Bone marrow smear.
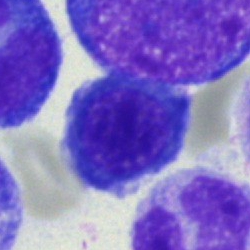
Morphology — nucleated red blood cell.